Bone marrow smear.
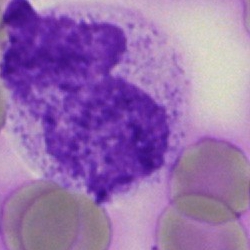Artefact.